Bone marrow smear.
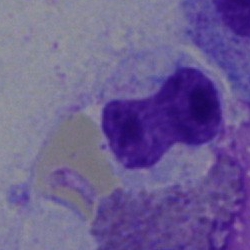

Morphology consistent with a band neutrophil.